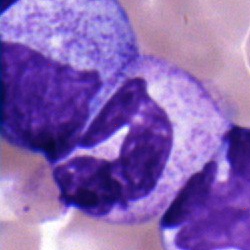
Morphological class: polymorphonuclear neutrophil.